Bone marrow smear: 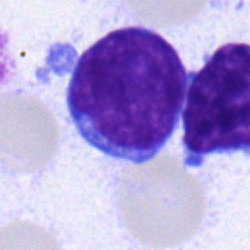

Cell type: lymphocyte.